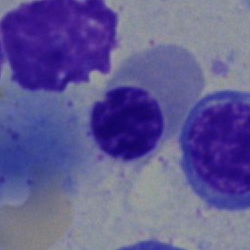 Q: Identify the cell.
A: Normoblast.